Bone marrow aspirate smear. Cell of interest centered in the field: 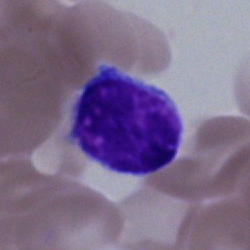Morphology → lymphocyte.